May-Grünwald-Giemsa/Pappenheim stain; 40× oil immersion; bone marrow aspirate smear
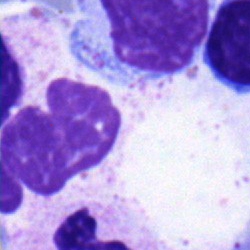Cell = neutrophil (segmented).